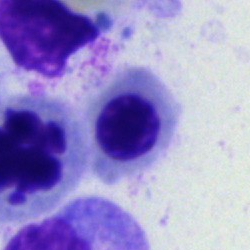
The morphological class is erythroblast.